May-Grünwald-Giemsa stain · bone marrow aspirate smear.
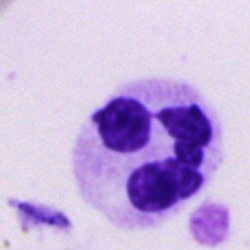{"cell_type": "neutrophil (segmented)", "lineage": "myeloid"}